Bone marrow aspirate smear
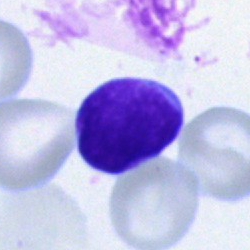Cell type — lymphocyte.